Bone marrow smear; MGG-stained: 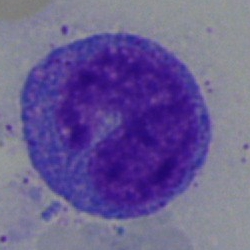
Cell type = progranulocyte.